Image size 250×250; bone marrow aspirate smear — 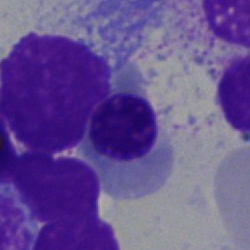
Impression — nucleated red cell.